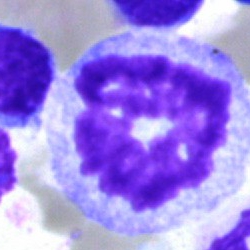 Morphology consistent with an artifact.